250×250 px. Bone marrow smear:
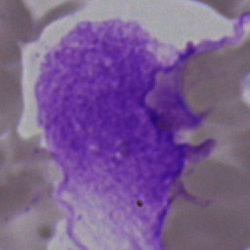 The classification is artefact.